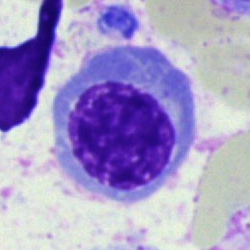

The morphological class is nucleated red blood cell.